Bone marrow aspirate smear. Brightfield microscopy, 40× oil immersion — 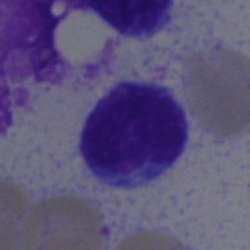 Morphological class: lymphocyte.